Bone marrow aspirate smear
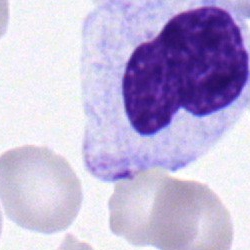Cell at the center identified as a polymorphonuclear neutrophil.